Image size 250×250 · bone marrow aspirate smear.
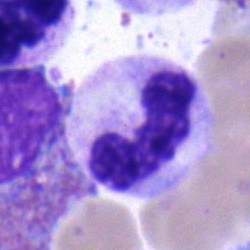
Cell type = neutrophil (band).